Bone marrow smear: 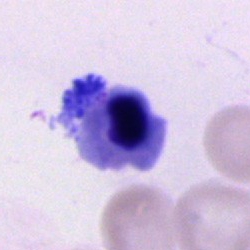

Q: Identify the cell.
A: It is a nucleated red blood cell.